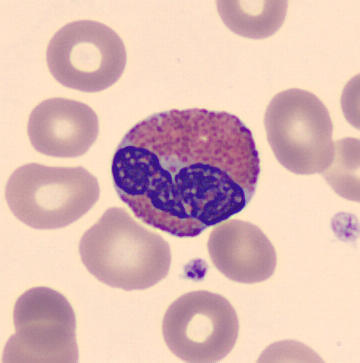From a peripheral blood smear: an eosinophil.